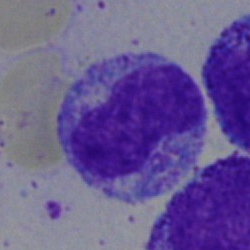 Cell — metamyelocyte.